250×250 px · bone marrow aspirate smear:
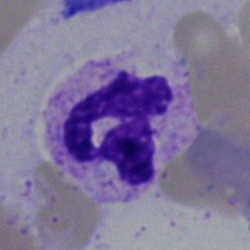Morphology — neutrophil (segmented).